May-Grünwald-Giemsa/Pappenheim stain. Brightfield, 40× oil-immersion objective. Bone marrow smear:
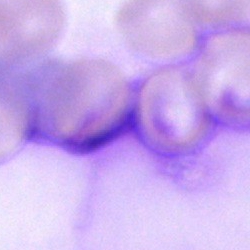Cell type — artifact.